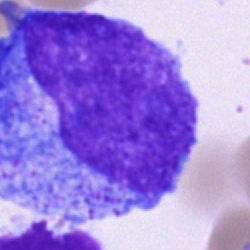

A promyelocyte.